Bone marrow smear.
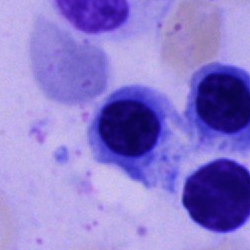

Cell = erythroblast.